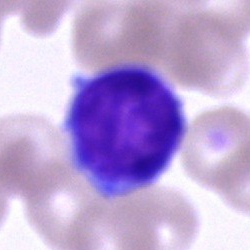

Bone marrow smear showing a lymphocyte.